Bone marrow smear
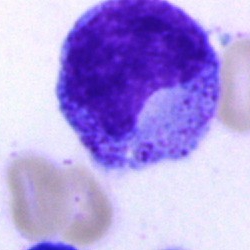A progranulocyte.